Bone marrow aspirate smear.
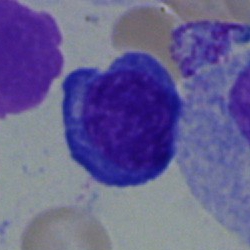

Impression — normoblast.